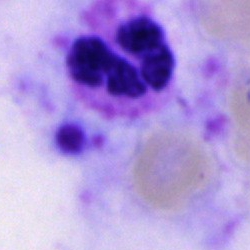 Showing a polymorphonuclear neutrophil.